Bone marrow aspirate smear: 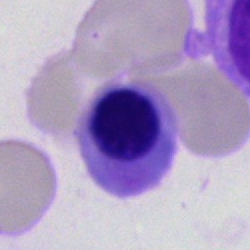
{"cell_type": "erythroblast", "lineage": "erythroid"}